Single-cell crop · bone marrow smear: 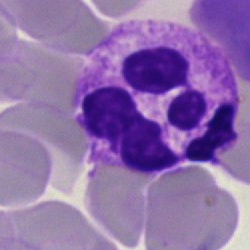

Impression → polymorphonuclear neutrophil.